Bone marrow smear · cropped around one cell.
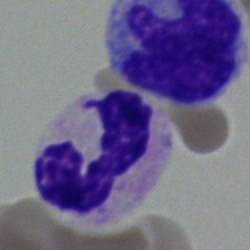
Specimen: bone marrow smear.
Cell: band neutrophil.
Lineage: myeloid.